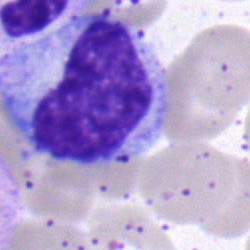 Morphology — metamyelocyte.